Bone marrow aspirate smear: 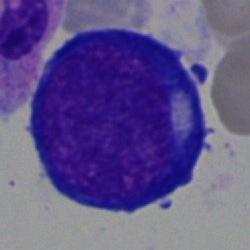 A pronormoblast.